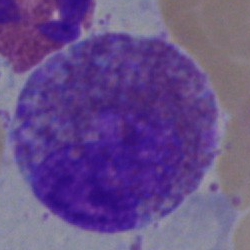The cell shown is an eosinophilic granulocyte.